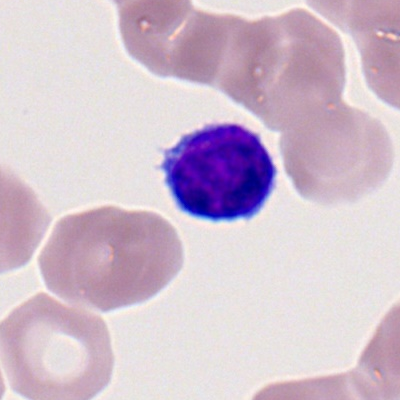
A lymphocyte.